Bone marrow aspirate smear — 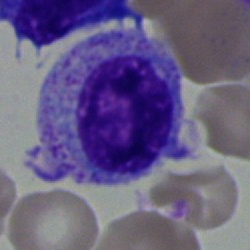

Specimen: bone marrow aspirate smear.
Cell type: myelocyte.